Bone marrow smear; single-cell crop; image size 250×250.
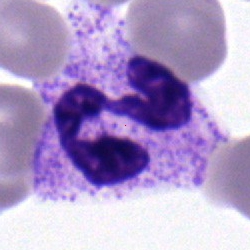

Specimen: bone marrow aspirate smear.
Cell type: polymorphonuclear neutrophil.
Lineage: myeloid.